Bone marrow smear:
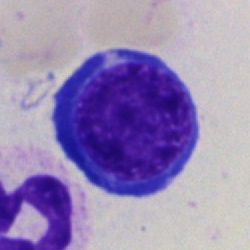 {"cell_type": "normoblast"}